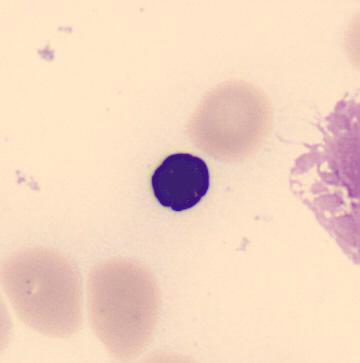Showing a nucleated red blood cell.

360 by 363 pixels. Peripheral blood smear. MGG-stained.